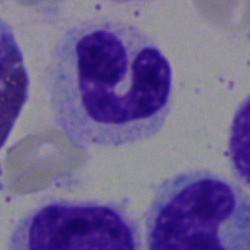
This is a neutrophil (segmented).